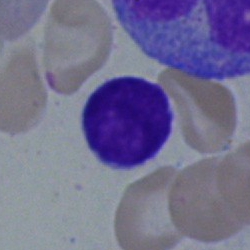Classification = lymphocyte.